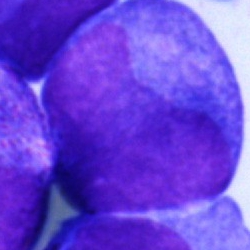

Bone marrow smear showing a blast cell.